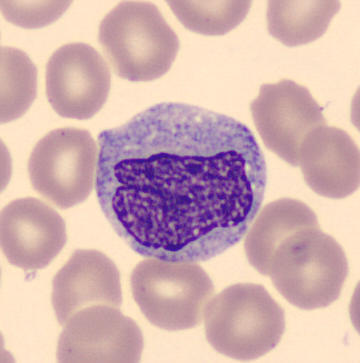
CellaVision DM96. Peripheral blood film. Cell type = monocyte.